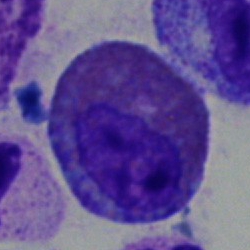This is an eosinophil.